Cropped around one cell · MGG-stained · bone marrow aspirate smear: 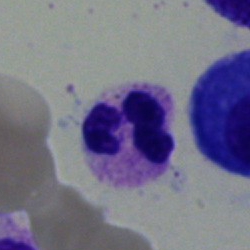 Cell — segmented neutrophil.